Bone marrow aspirate smear; brightfield microscopy, 40× oil immersion
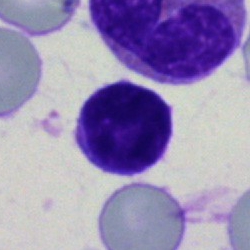 Q: What cell is this?
A: A lymphocyte.